Bone marrow smear
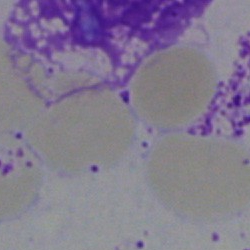 Cell = artifact.